Bone marrow smear:
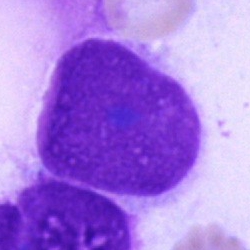

The morphological class is artifact.